Bone marrow smear — 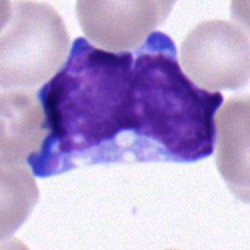

Q: What is the morphological classification of this cell?
A: A lymphocyte.